Peripheral blood film. 400 by 400 pixels.
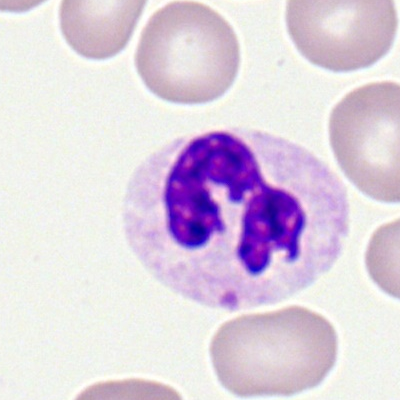 The classification is neutrophil (segmented).